Bone marrow aspirate smear. 250×250 px.
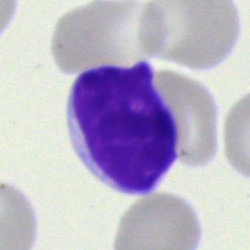The cell shown is a lymphocyte.